Bone marrow smear
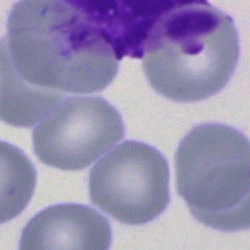

Morphological class — unidentifiable cell.